Peripheral blood film. Field centered on one cell. Romanowsky-stained.
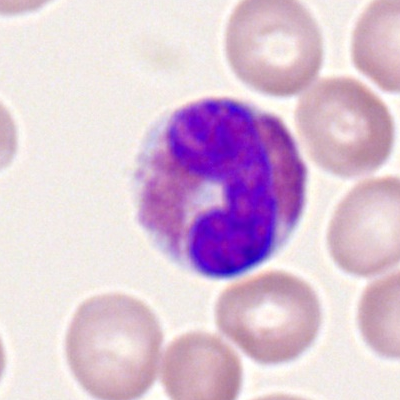Q: What is the morphological classification of this cell?
A: An eosinophilic granulocyte.